Single-cell crop · bone marrow smear — 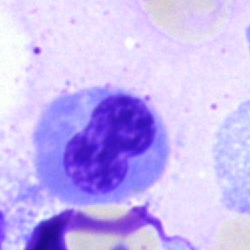

Specimen: bone marrow aspirate smear.
Classification: nucleated red cell.